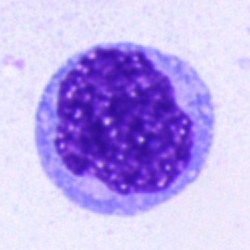 This is a blast.